Bone marrow smear
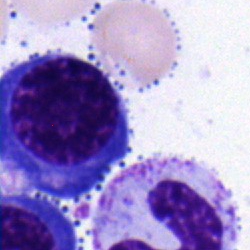Q: What type of cell is this?
A: It is a nucleated red blood cell.